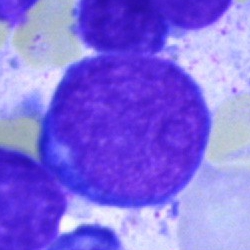

Q: Which cell type is shown here?
A: A pronormoblast.